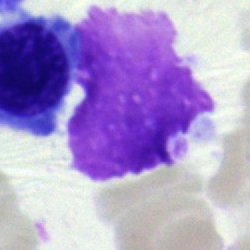 This is an artifact.